40× objective, oil immersion; MGG-stained; bone marrow aspirate smear: 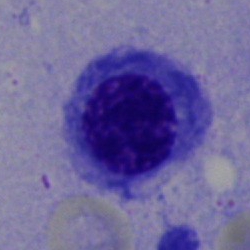

Normoblast.